Bone marrow aspirate smear; 250 by 250 pixels: 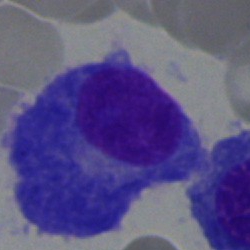 Specimen: bone marrow smear.
Cell type: plasmacyte.
Lineage: lymphoid.